Bone marrow smear.
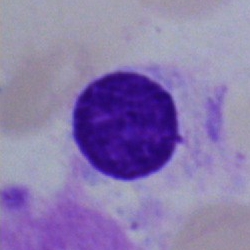Morphological class: artefact.